Single-cell crop. Bone marrow smear
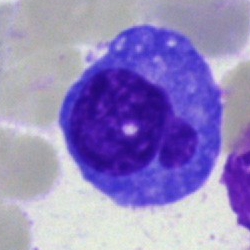Q: Which cell type is shown here?
A: Plasmacyte.